Cropped around one cell · 250×250 · bone marrow smear: 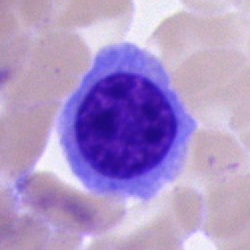
Q: Which cell type is shown here?
A: This is an erythroblast.